Bone marrow smear: 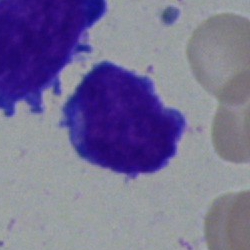Q: What cell is this?
A: A lymphocyte.